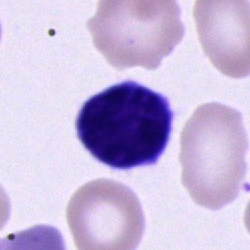
Single-cell crop from a bone marrow smear: lymphocyte.